May-Grünwald-Giemsa/Pappenheim stain; bone marrow smear; single-cell crop: 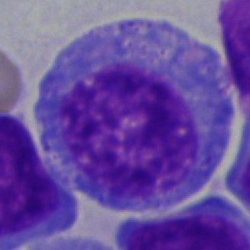
Q: Which cell type is shown here?
A: This is a progranulocyte.